Bone marrow smear; image size 250×250 — 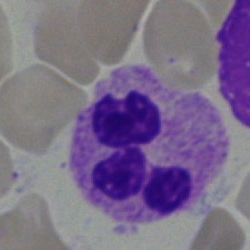

Morphological class = polymorphonuclear neutrophil.